Image size 250×250. Bone marrow smear.
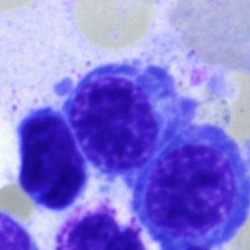 Normoblast.